Bone marrow aspirate smear; MGG-stained; 40× oil immersion:
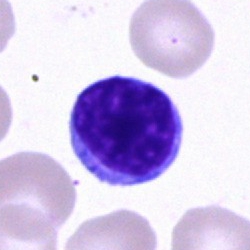Impression → lymphocyte.